Image size 250×250; MGG-stained; bone marrow smear:
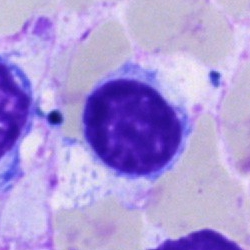

Cell at the center identified as a lymphocyte.